Cell of interest centered in the field. Bone marrow smear. May-Grünwald-Giemsa/Pappenheim stain.
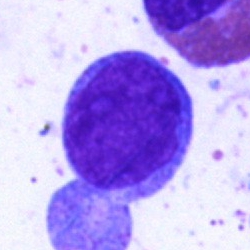Q: Which cell type is shown here?
A: Blast cell.